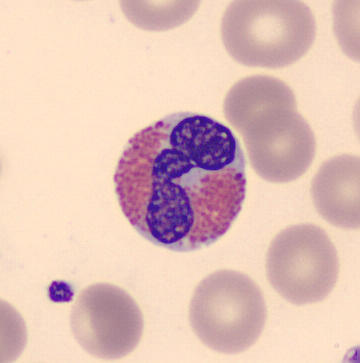Peripheral blood smear.
The cell shown is an eosinophilic granulocyte.